Peripheral blood smear
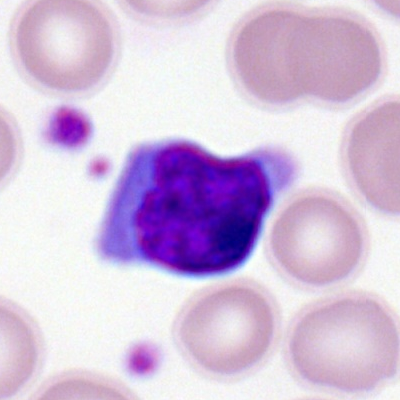
Q: What cell is this?
A: It is a typical lymphocyte.